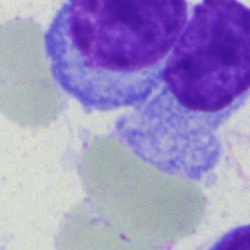 Morphology — lymphocyte.